Peripheral blood smear: 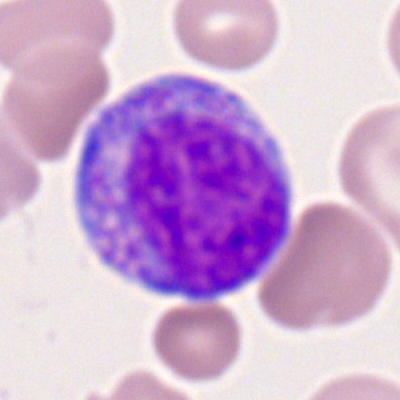Specimen: peripheral blood smear.
Classification: myelocyte.
Lineage: myeloid.